Bone marrow aspirate smear; 250 by 250 pixels:
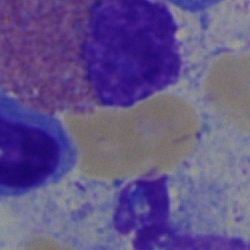

Q: What is shown here?
A: Eosinophil.